Peripheral blood film:
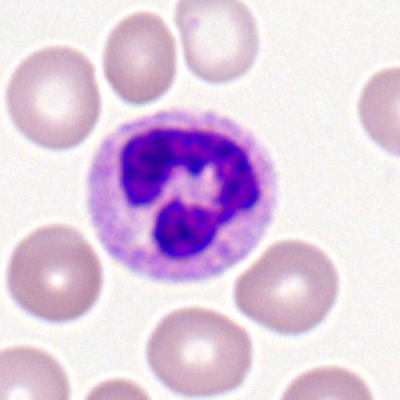

Cell type = neutrophil (segmented).